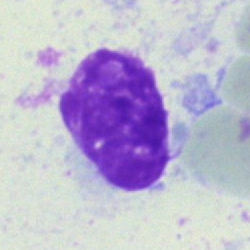

Q: What is shown here?
A: An artifact.